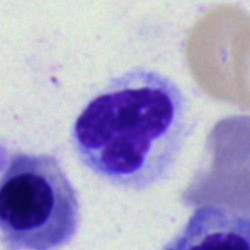
Cell at the center identified as a segmented neutrophil.